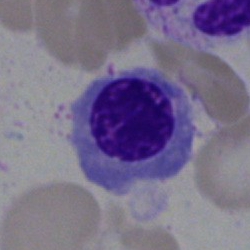Classification: normoblast.